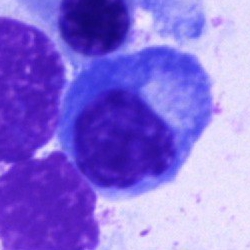

Cell type = plasmacyte.